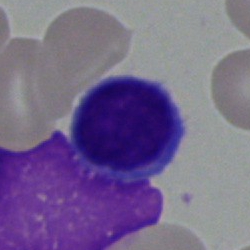 Morphology → lymphocyte.